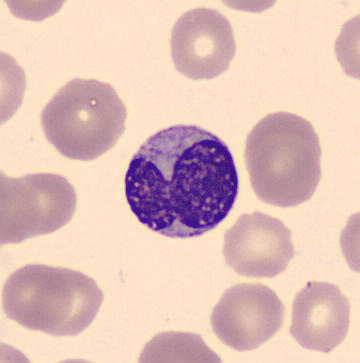

Morphology → metamyelocyte.

Preparation: Peripheral blood film. MGG-stained.